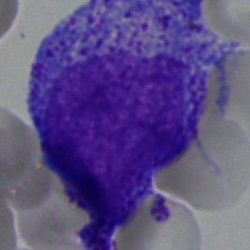The morphological class is promyelocyte.